Bone marrow aspirate smear
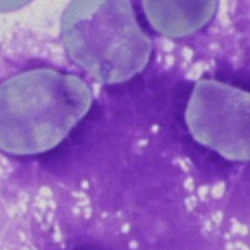

The cell shown is an artefact.